Bone marrow smear
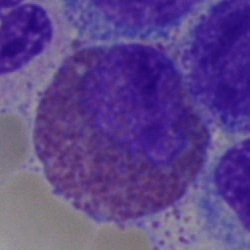

Showing an eosinophil.